Bone marrow aspirate smear. Field centered on one cell. May-Grünwald-Giemsa stain
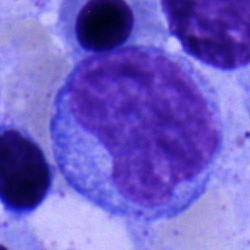
Q: What type of cell is this?
A: This is a promyelocyte.